Bone marrow aspirate smear — 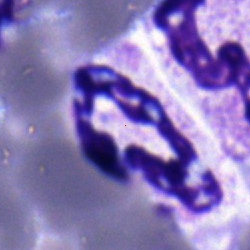
The cell is segmented neutrophil.